Peripheral blood film
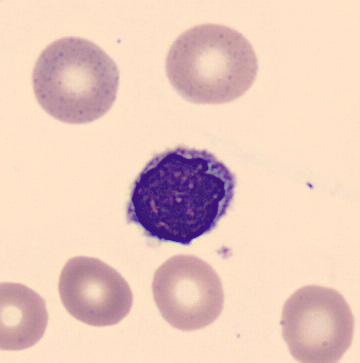 Q: What type of cell is this?
A: A lymphocyte.